250 by 250 pixels · bone marrow smear.
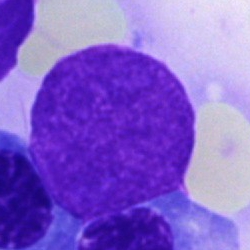Q: What is shown here?
A: It is an artifact.